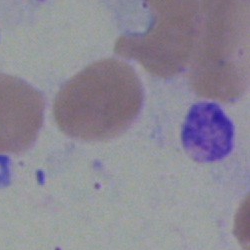
Q: What is shown here?
A: It is an artefact.